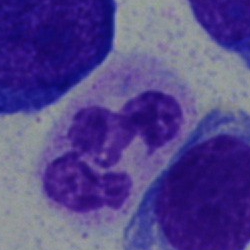

Impression — polymorphonuclear neutrophil.